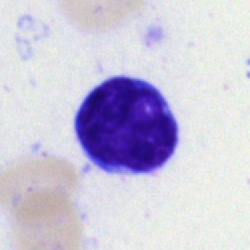

Bone marrow smear showing a lymphocyte.